Bone marrow aspirate smear: 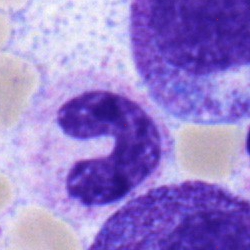
Showing a neutrophil (band).